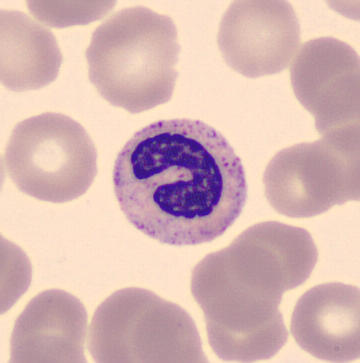

This is a band neutrophil.